Bone marrow smear: 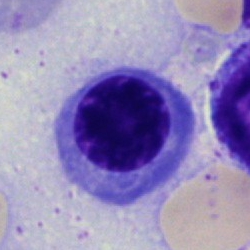

This is a normoblast.